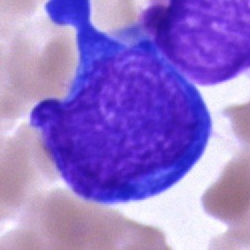Specimen: bone marrow smear.
Classification: proerythroblast.